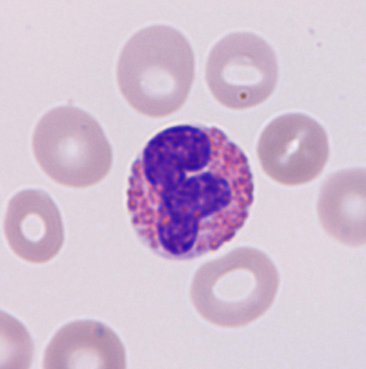This is an eosinophil. Image: Peripheral blood film.